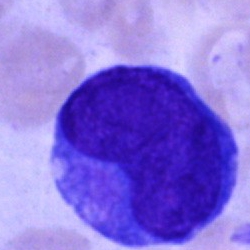
Specimen: bone marrow aspirate smear.
Cell: blast.